Bone marrow aspirate smear: 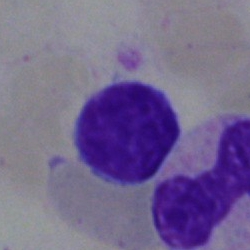
Cell type = lymphocyte.